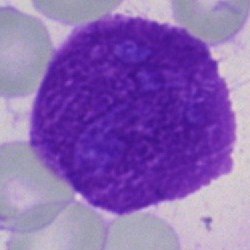 Q: What is shown here?
A: This is an artifact.